Bone marrow aspirate smear. Single-cell crop. 40× oil immersion.
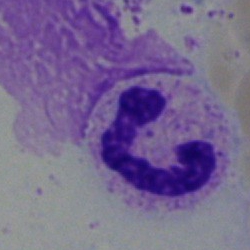 The cell shown is a neutrophil (segmented).